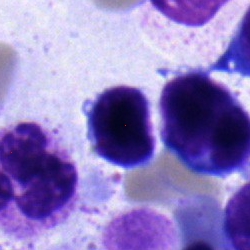Lymphocyte.